Cell of interest centered in the field; peripheral blood film:
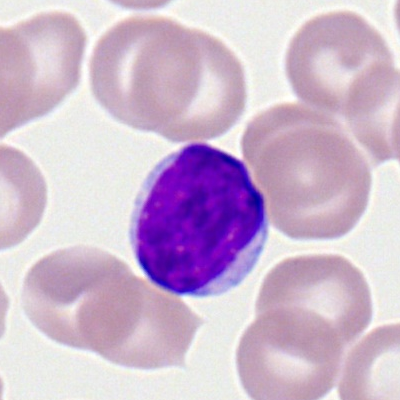 Showing a lymphocyte.